Bone marrow smear. 250×250 px — 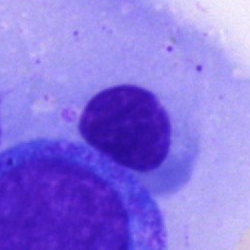

Cell type: artifact.